Bone marrow smear: 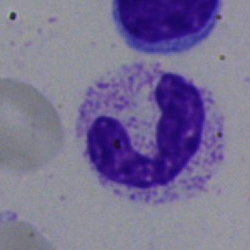

Q: Which cell type is shown here?
A: This is a neutrophil (segmented).